Bone marrow aspirate smear.
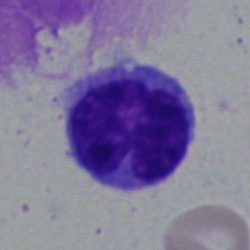
Monocyte.